Romanowsky stain · peripheral blood smear.
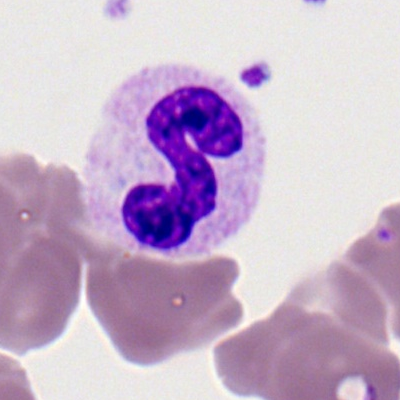Cell at the center identified as a polymorphonuclear neutrophil.